Bone marrow aspirate smear.
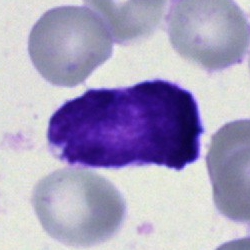

Morphology → artifact.